Bone marrow aspirate smear.
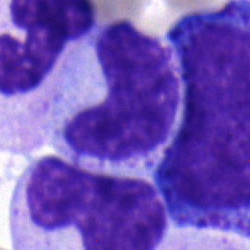 Q: Which cell type is shown here?
A: This is a band neutrophil.